Bone marrow aspirate smear. 250×250 px:
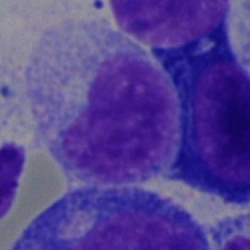

Classification = unidentifiable cell.